Bone marrow smear
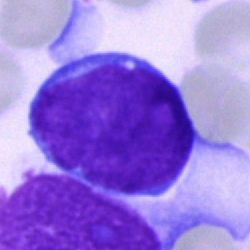 Specimen: bone marrow aspirate smear.
Classification: blast.